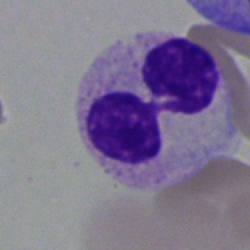 Specimen: bone marrow aspirate smear.
Morphological class: polymorphonuclear neutrophil.